100× oil immersion, 14.14 px/µm; peripheral blood film; Romanowsky-type stain:
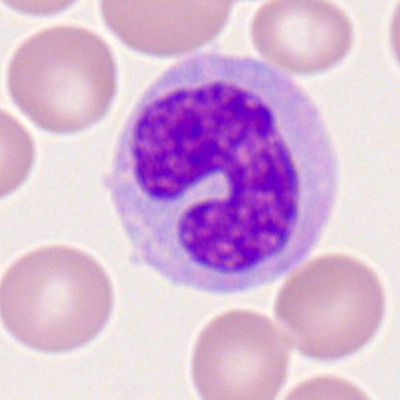
Specimen: peripheral blood film.
Classification: monocyte.
Lineage: myeloid.